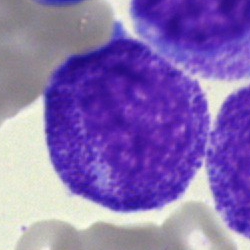

Specimen: bone marrow aspirate smear.
Cell: promyelocyte.